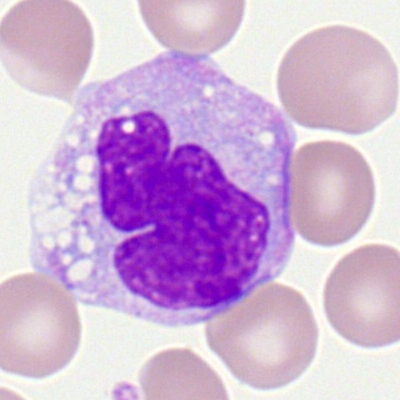
Q: What is the morphological classification of this cell?
A: Monocyte.